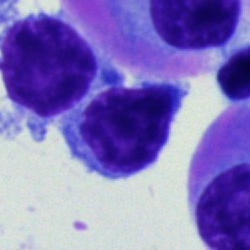 Q: What is shown here?
A: This is a lymphocyte.